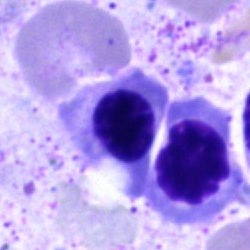

Bone marrow smear showing a nucleated red blood cell.